250×250 · bone marrow aspirate smear — 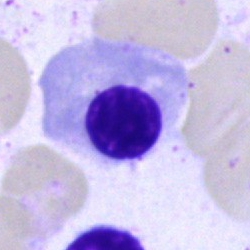

Specimen: bone marrow aspirate smear.
Classification: erythroblast.